Bone marrow aspirate smear. 40× objective, oil immersion. 250×250 px — 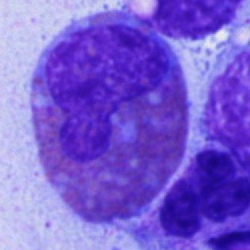An eosinophilic granulocyte.